Peripheral blood smear
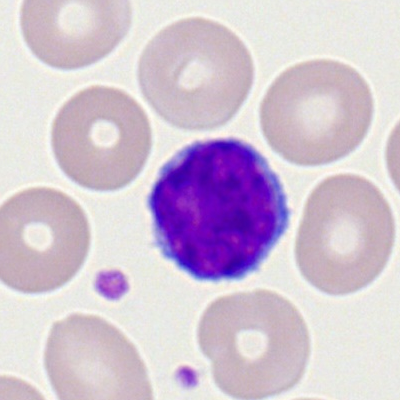
Cell = typical lymphocyte.